Bone marrow aspirate smear.
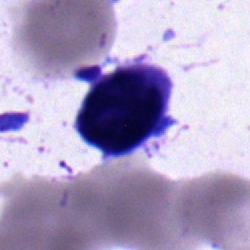
Q: What is the morphological classification of this cell?
A: This is a blast.